Bone marrow smear · single-cell crop · May-Grünwald-Giemsa/Pappenheim stain:
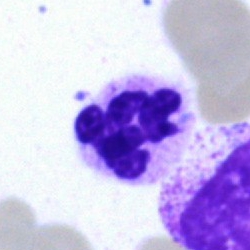 Segmented neutrophil.